Bone marrow smear. May-Grünwald-Giemsa stain
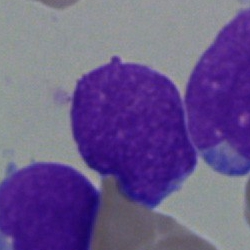

Showing a blast.